Peripheral blood film.
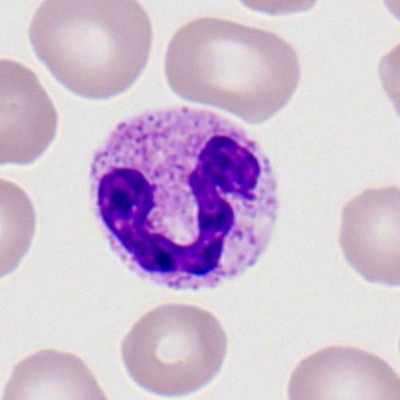The morphological class is segmented neutrophil.